Field centered on one cell. Bone marrow aspirate smear:
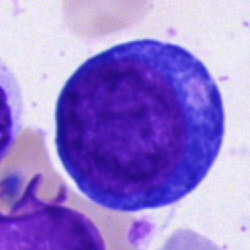{"cell_type": "pronormoblast"}